Brightfield microscopy, 40× oil immersion; bone marrow aspirate smear — 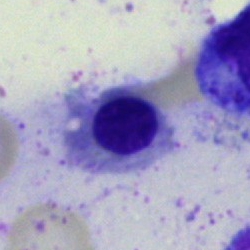 Specimen: bone marrow aspirate smear.
Cell type: erythroblast.
Lineage: erythroid.